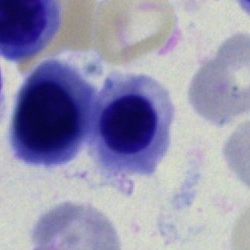A normoblast on a bone marrow smear.